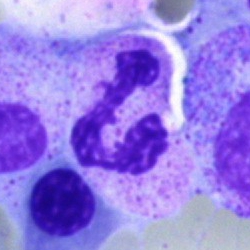Morphology consistent with a neutrophil (segmented).